Bone marrow aspirate smear. MGG-stained: 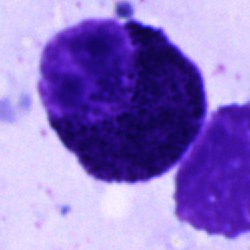
Morphology — unidentifiable cell.